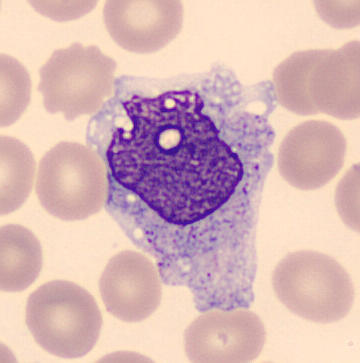

Identified as a monocyte.